Peripheral blood film.
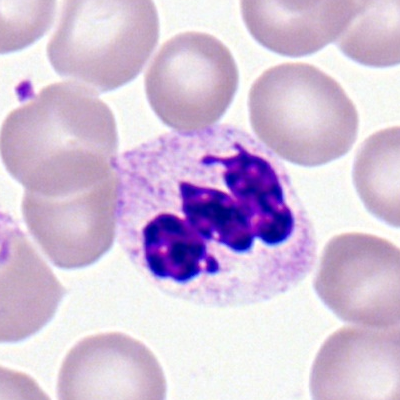

Q: Which cell type is shown here?
A: This is a segmented neutrophil.